Bone marrow aspirate smear. Cropped around one cell. Pappenheim-stained.
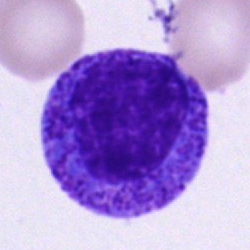
Cell at the center identified as a promyelocyte.